Bone marrow aspirate smear.
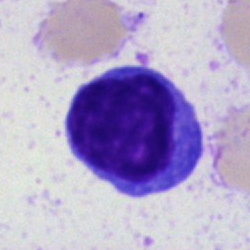Morphology consistent with a lymphocyte.